Bone marrow smear — 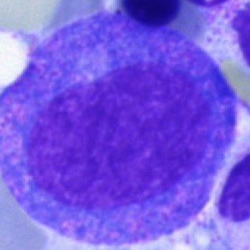
Morphological class: progranulocyte.